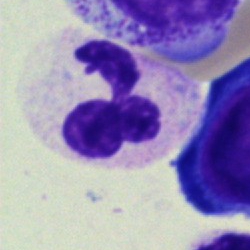Impression — polymorphonuclear neutrophil.